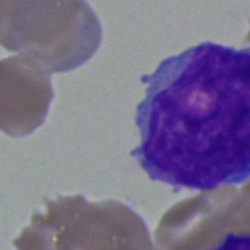
Specimen: bone marrow aspirate smear.
Classification: blast.